Bone marrow aspirate smear
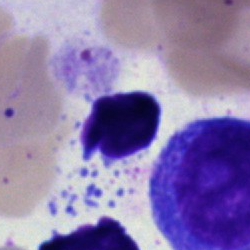

{"cell_type": "artifact"}